Bone marrow smear.
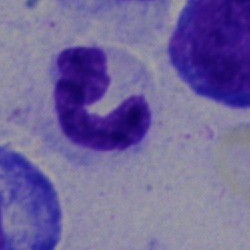

Classification — segmented neutrophil.